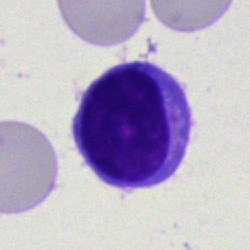 Specimen: bone marrow smear.
Cell: lymphocyte.